Bone marrow smear · single-cell crop.
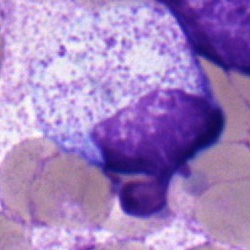
Q: What is shown here?
A: A myelocyte.